Bone marrow aspirate smear.
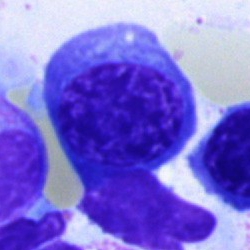Specimen: bone marrow smear.
Classification: normoblast.
Lineage: erythroid.